Bone marrow aspirate smear:
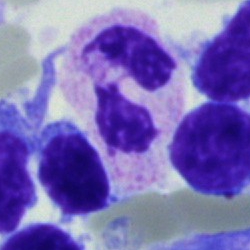

Cell = neutrophil (segmented).